Bone marrow smear:
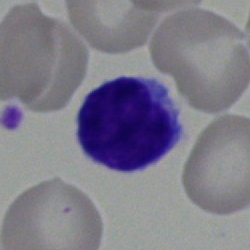A lymphocyte.